Bone marrow aspirate smear:
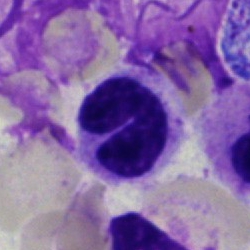Q: Which cell type is shown here?
A: A band neutrophil.